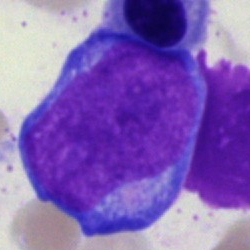 This is a blast.